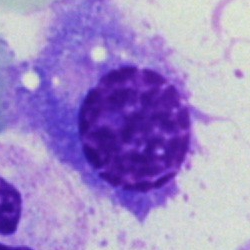Bone marrow aspirate smear, cell at the center — plasmacyte.